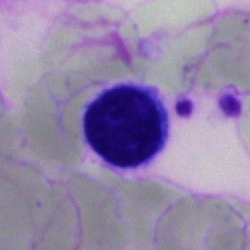 Q: What is the morphological classification of this cell?
A: A lymphocyte.